Bone marrow aspirate smear. 40× objective, oil immersion. Cell of interest centered in the field: 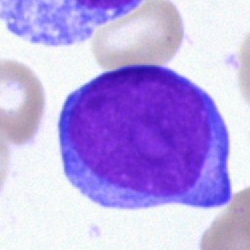Classification: blast.